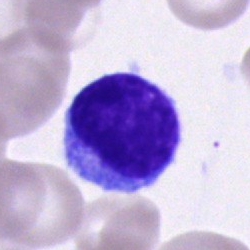Single-cell crop from a bone marrow smear: lymphocyte.